40× oil immersion. Bone marrow aspirate smear — 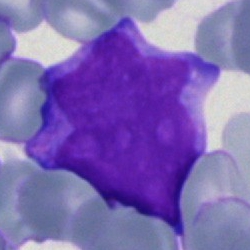
The cell type is blast cell.